Field centered on one cell; May-Grünwald-Giemsa stain; bone marrow smear: 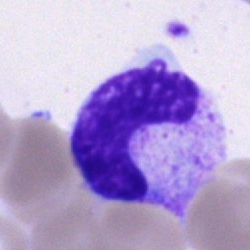
Q: Which cell type is shown here?
A: A band-form neutrophil.